Peripheral blood film:
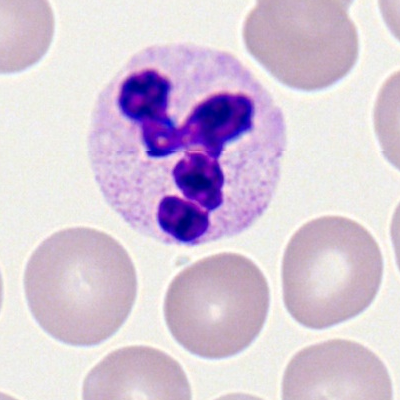
The cell shown is a polymorphonuclear neutrophil.